Bone marrow smear · 250×250 px · MGG-stained
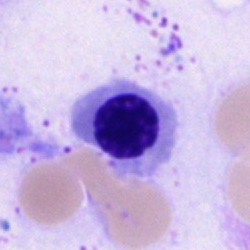 Impression — erythroblast.